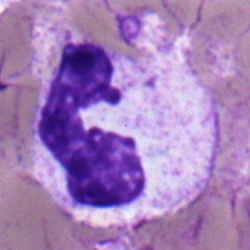

Q: What is the morphological classification of this cell?
A: A neutrophil (segmented).